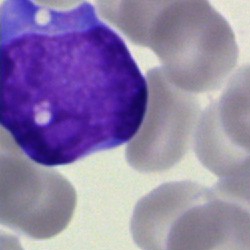
Morphological class — blast cell.